Bone marrow aspirate smear · image size 250×250: 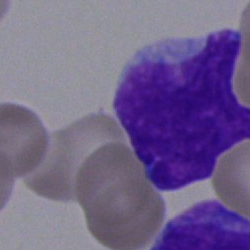Morphology consistent with a blast cell.